250 by 250 pixels · bone marrow aspirate smear: 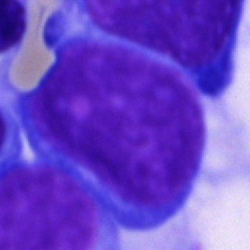

This is a blast cell.